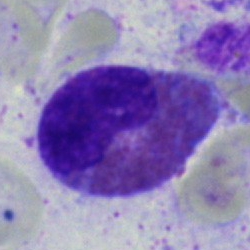

Specimen: bone marrow smear.
Classification: eosinophilic granulocyte.